Bone marrow aspirate smear
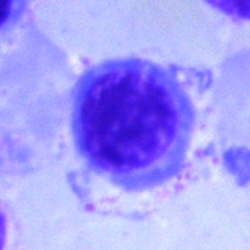 Impression — erythroblast.